Bone marrow smear — 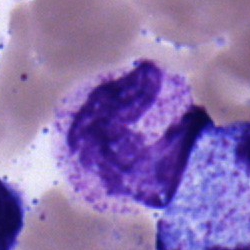 Specimen: bone marrow aspirate smear.
Cell: band-form neutrophil.
Lineage: myeloid.